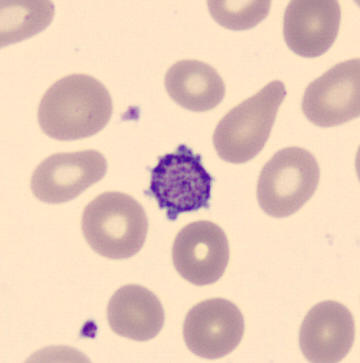
Acquisition: Peripheral blood film.

Cell type = platelet (thrombocyte).